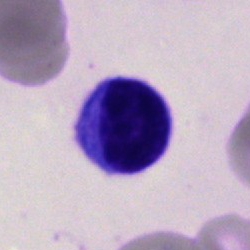 Q: What is shown here?
A: An artifact.